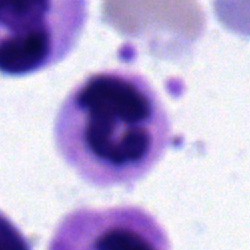

Morphology — segmented neutrophil.